Bone marrow aspirate smear — 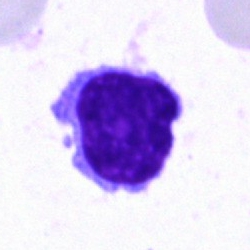Cell at the center identified as a lymphocyte.